Bone marrow aspirate smear; 40× oil immersion; cropped around one cell:
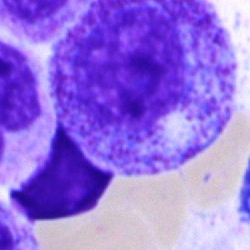

Morphological class = promyelocyte.